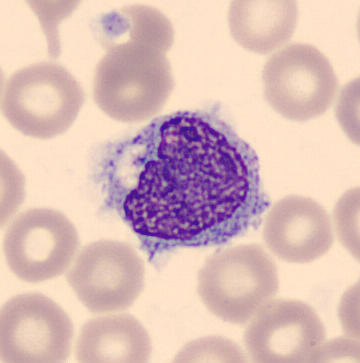Specimen: peripheral blood smear.
Classification: monocyte.
Lineage: myeloid.
Acquisition: Imaged on a CellaVision DM96 analyser.